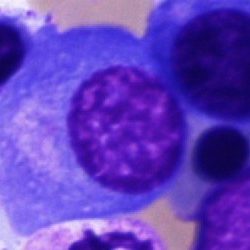

Bone marrow smear showing a plasma cell.